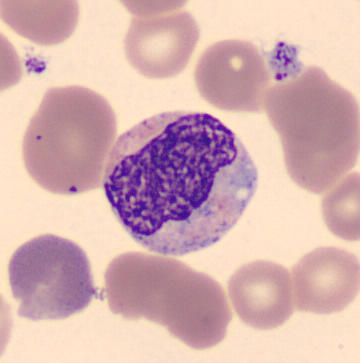 Peripheral blood film · 360×363 px.

Cell at the center identified as a metamyelocyte.